Bone marrow smear — 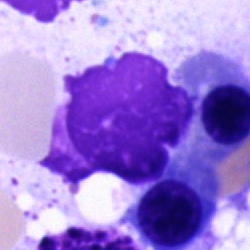 Artefact.